Bone marrow smear.
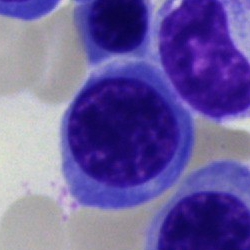 Morphology consistent with a nucleated red cell.